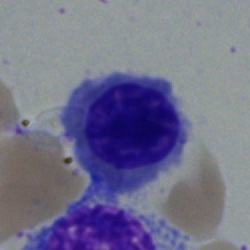 A normoblast on a bone marrow smear.